Image size 250×250 · bone marrow smear: 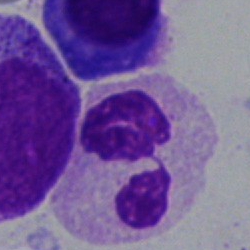Q: What is shown here?
A: Polymorphonuclear neutrophil.